Bone marrow aspirate smear. Cropped around one cell — 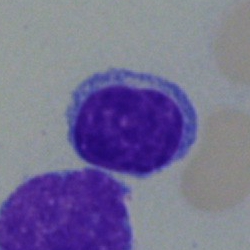Q: Identify the cell.
A: This is a lymphocyte.